Pappenheim-stained · bone marrow aspirate smear
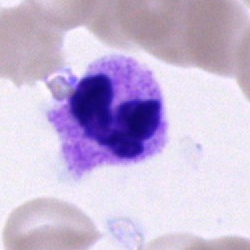The cell type is polymorphonuclear neutrophil.